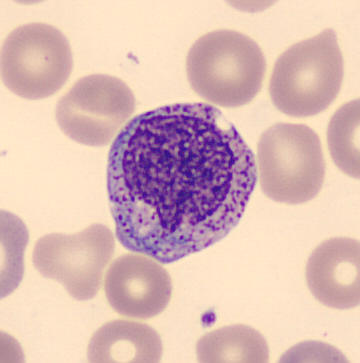
Q: Identify the cell.
A: Promyelocyte.
Acquisition: Peripheral blood smear · CellaVision DM96 digital cell image.